Bone marrow smear:
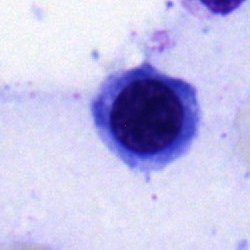
Showing a nucleated red cell.